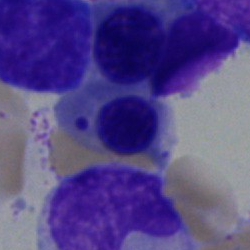

Normoblast.